Field centered on one cell. MGG-stained. Bone marrow aspirate smear — 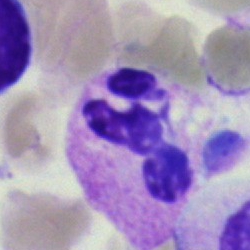
Morphological class = neutrophil (segmented).